Peripheral blood smear: 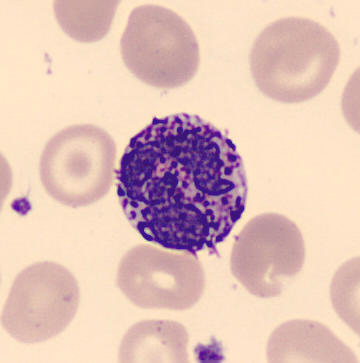 Cell at the center identified as a basophilic granulocyte.